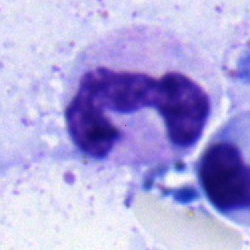
The cell shown is a neutrophil (segmented).